Bone marrow smear; May-Grünwald-Giemsa stain: 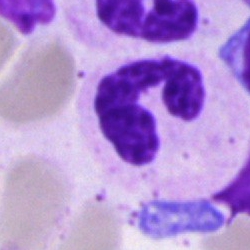Morphology consistent with a neutrophil (segmented).